Bone marrow aspirate smear
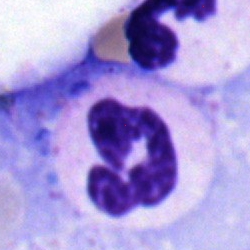
{"cell_type": "neutrophil (segmented)", "lineage": "myeloid"}